Bone marrow aspirate smear.
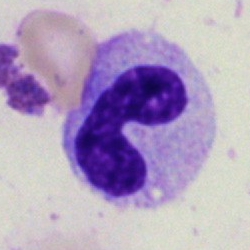 Showing a band neutrophil.